Peripheral blood smear
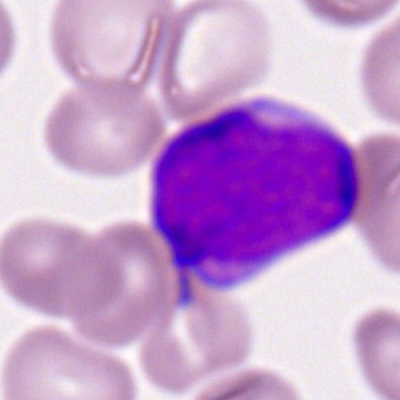 Cell type — myeloblast.